Bone marrow smear · May-Grünwald-Giemsa stain
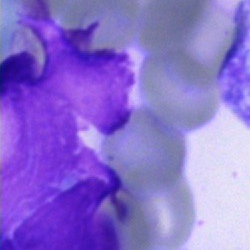
The classification is artefact.